May-Grünwald-Giemsa stain. Bone marrow aspirate smear.
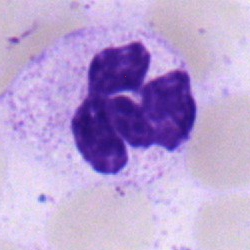 Cell at the center identified as a segmented neutrophil.